Bone marrow aspirate smear.
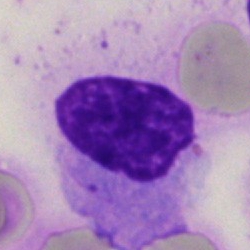

Impression — artefact.